Bone marrow smear; brightfield microscopy, 40× oil immersion; 250×250.
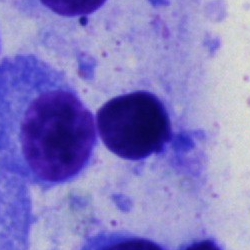 Q: What type of cell is this?
A: Nucleated red cell.